Cropped around one cell. Bone marrow smear:
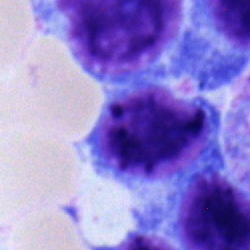

Q: Which cell type is shown here?
A: This is a lymphocyte.